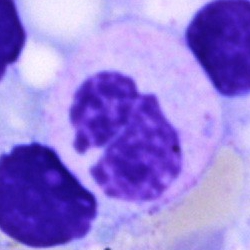

Specimen: bone marrow smear.
Cell type: polymorphonuclear neutrophil.
Lineage: myeloid.